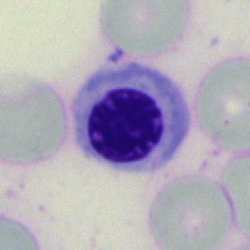

Q: What is shown here?
A: This is a normoblast.